Peripheral blood film · May-Grünwald-Giemsa-stained · CellaVision DM96 digital cell image — 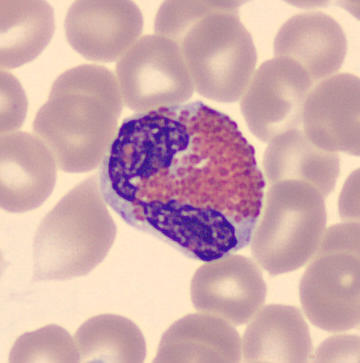 Q: What is shown here?
A: This is an eosinophil.